Bone marrow smear:
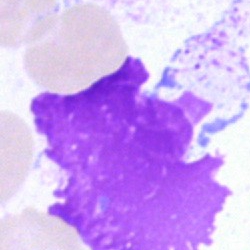

Morphology → artifact.